Bone marrow smear. 40× oil immersion — 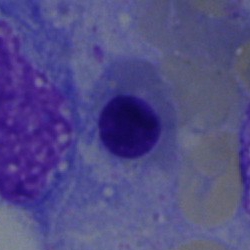 Q: What type of cell is this?
A: An erythroblast.